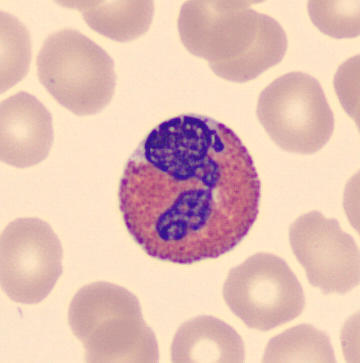
Image: Peripheral blood film. Cell of interest centered in the field. 360 by 363 pixels. Morphological class: eosinophilic granulocyte.